Cell of interest centered in the field. Bone marrow aspirate smear. MGG-stained:
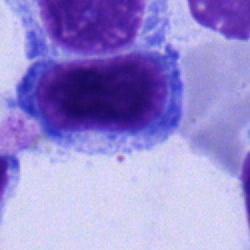This is a lymphocyte.